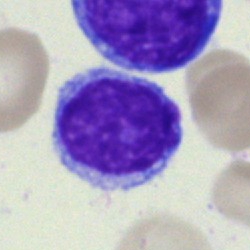
The cell is lymphocyte.